Bone marrow smear.
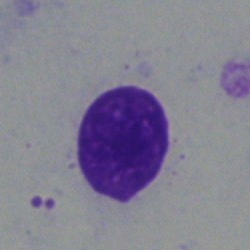

Specimen: bone marrow aspirate smear.
Classification: artefact.